Bone marrow smear; Pappenheim-stained; image size 250×250.
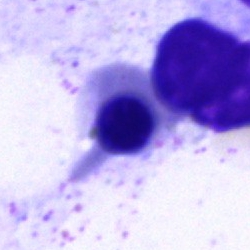This is a nucleated red cell.